Pappenheim-stained; bone marrow smear — 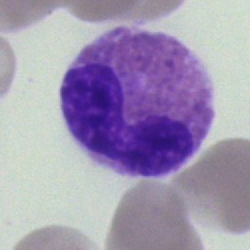

Showing an eosinophil.